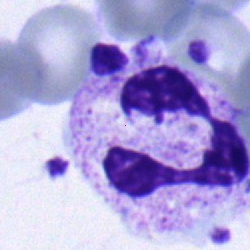

Morphology — neutrophil (segmented).